Bone marrow smear: 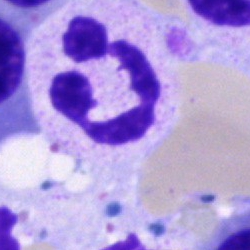

Impression → neutrophil (segmented).